Bone marrow aspirate smear · 250×250 px
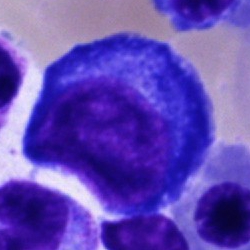
A pronormoblast.